Bone marrow aspirate smear
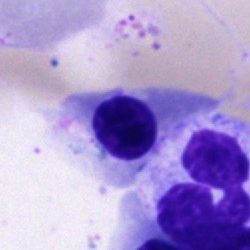

Nucleated red cell.